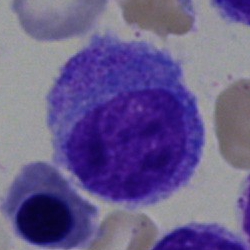
Q: Which cell type is shown here?
A: This is a progranulocyte.